Bone marrow smear
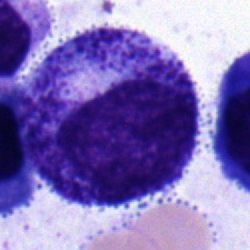
The cell shown is a progranulocyte.